Brightfield, 40× oil-immersion objective · bone marrow aspirate smear:
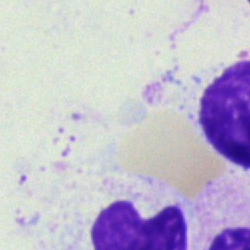Cell type: artefact.